Pappenheim-stained; bone marrow aspirate smear.
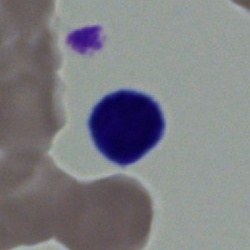
Showing a lymphocyte.